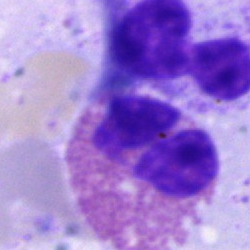 Specimen: bone marrow aspirate smear.
Morphological class: eosinophil.